Bone marrow smear — 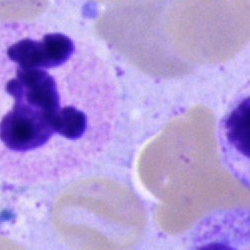

The cell shown is a polymorphonuclear neutrophil.